Brightfield microscopy, 40× oil immersion. Bone marrow smear: 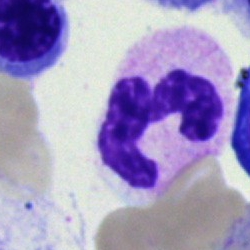
Specimen: bone marrow aspirate smear.
Morphological class: polymorphonuclear neutrophil.